Field centered on one cell; peripheral blood smear: 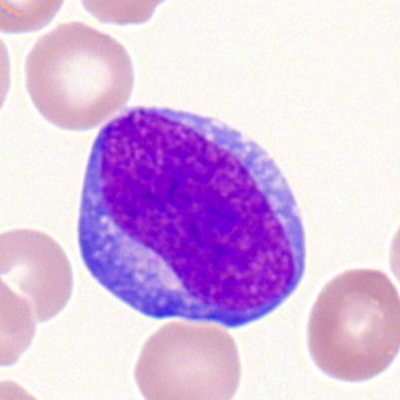Specimen: peripheral blood film.
Cell: myeloblast.